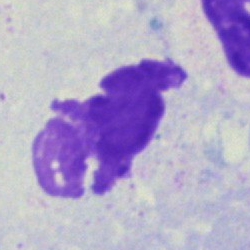The cell shown is an artefact.